Bone marrow smear: 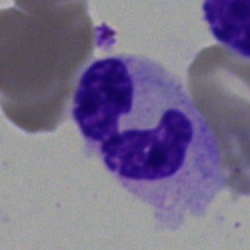Neutrophil (segmented).